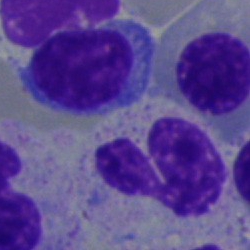 A segmented neutrophil on a bone marrow smear.